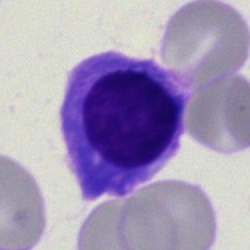
Morphology — nucleated red blood cell.